250 by 250 pixels · bone marrow smear
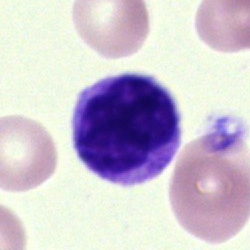

A lymphocyte.